MGG-stained; 40× objective, oil immersion; bone marrow smear — 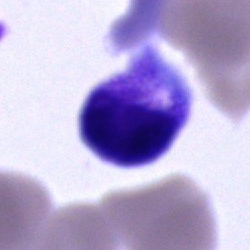

Classification: unidentifiable cell.